Brightfield, 40× oil-immersion objective. Bone marrow aspirate smear. Single-cell crop:
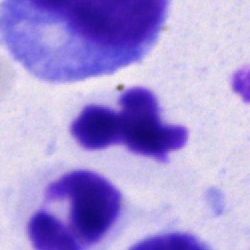

Q: What is shown here?
A: Segmented neutrophil.